Bone marrow aspirate smear
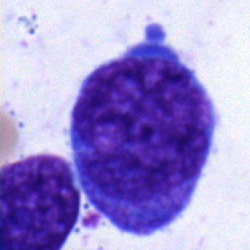
A blast cell.